Bone marrow aspirate smear · field centered on one cell · 250×250
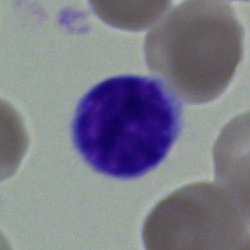 Classification = lymphocyte.